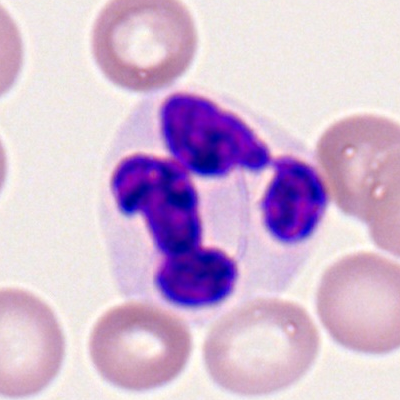
Impression → polymorphonuclear neutrophil.